Cropped around one cell. Bone marrow aspirate smear: 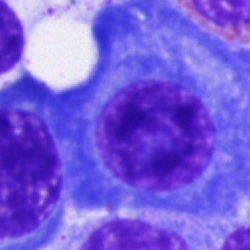Q: What is shown here?
A: Plasma cell.